Bone marrow smear
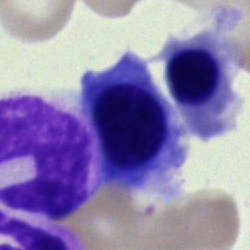 Showing a normoblast.